Bone marrow aspirate smear
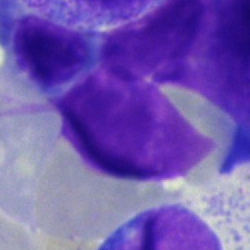

Morphology → artefact.